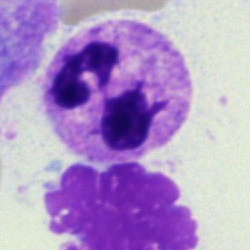
Q: What type of cell is this?
A: Polymorphonuclear neutrophil.